Bone marrow aspirate smear:
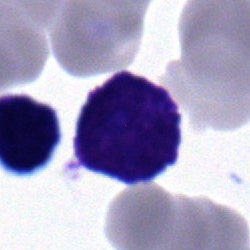 A lymphocyte.